100× objective, oil immersion · peripheral blood smear
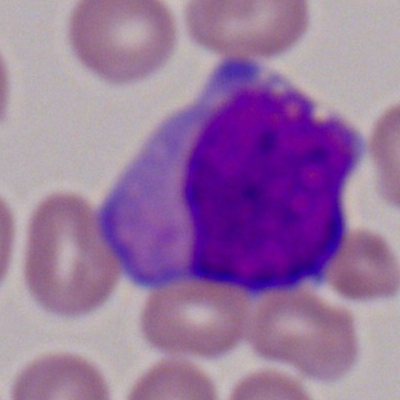Morphological class — myeloid blast.